Bone marrow aspirate smear.
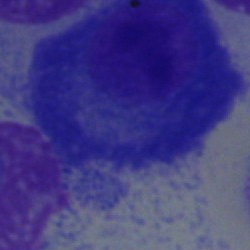

Cell type: plasmacyte.